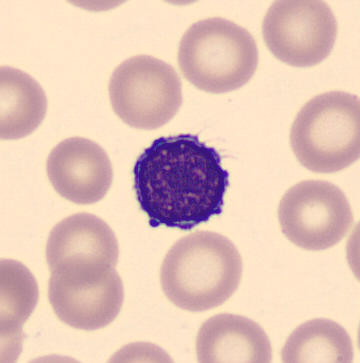
Cell = lymphocyte.

Acquisition: May Grünwald-Giemsa stain. Peripheral blood film.